Bone marrow smear: 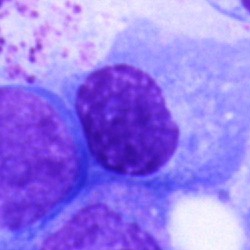

Q: What cell is this?
A: This is a plasma cell.